40× oil immersion · bone marrow smear · cropped around one cell
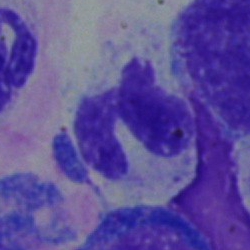

Morphology consistent with a neutrophil (segmented).